Bone marrow aspirate smear. Pappenheim-stained:
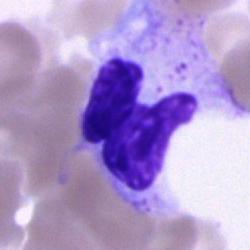 Q: Which cell type is shown here?
A: A segmented neutrophil.